Bone marrow aspirate smear · field centered on one cell:
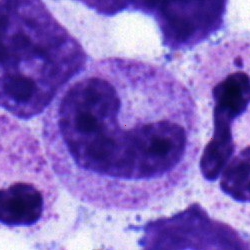Q: What type of cell is this?
A: Band neutrophil.